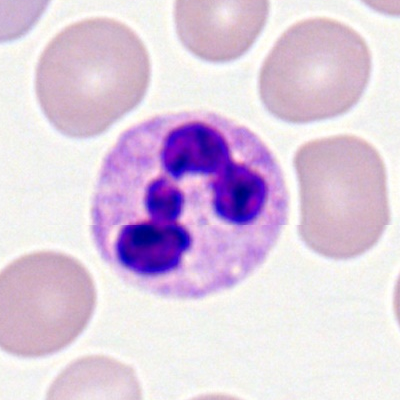

Q: Identify the cell.
A: It is a neutrophil (segmented).